Bone marrow aspirate smear.
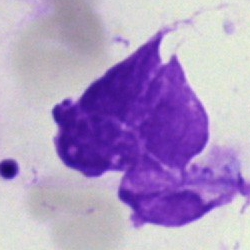 Showing an artifact.